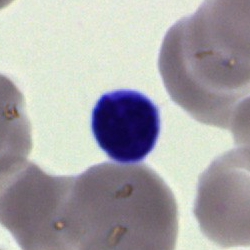 Morphological class — unidentifiable cell.